Bone marrow aspirate smear
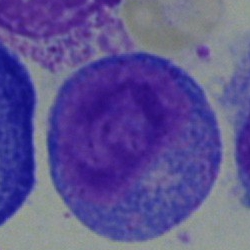 The cell is promyelocyte.